250×250; bone marrow smear; 40× objective, oil immersion:
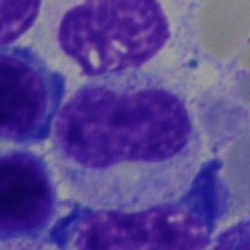
Q: Identify the cell.
A: A stab cell.